Bone marrow aspirate smear — 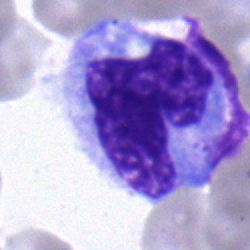 Morphology consistent with a monocyte.